Bone marrow aspirate smear:
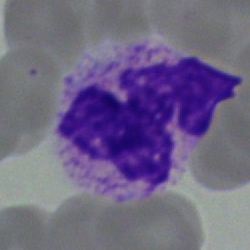 Q: What type of cell is this?
A: Segmented neutrophil.